Bone marrow smear.
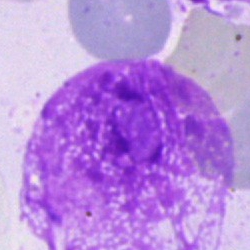Specimen: bone marrow smear.
Classification: artefact.